Bone marrow smear — 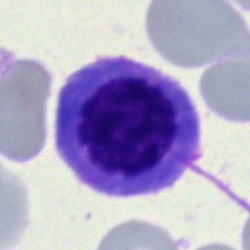This is an erythroblast.